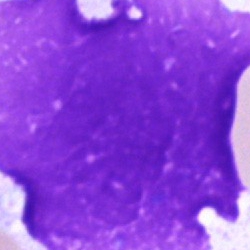 Cell at the center identified as an artifact.